Bone marrow smear; cropped around one cell — 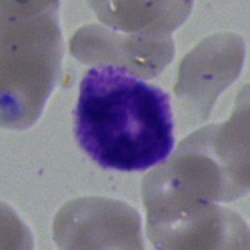

Q: Which cell type is shown here?
A: It is a neutrophil (segmented).